Bone marrow aspirate smear: 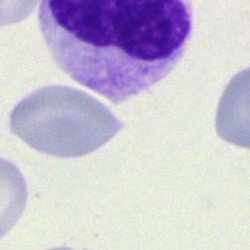
The morphological class is artifact.